Bone marrow aspirate smear
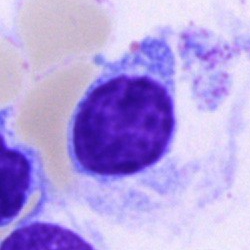
Lymphocyte.